Bone marrow aspirate smear.
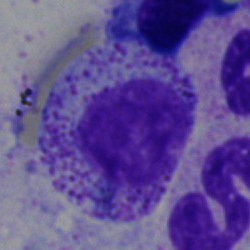

Morphology → myelocyte.